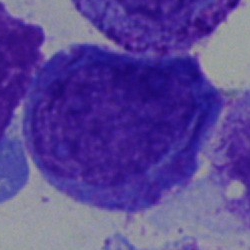 Specimen: bone marrow smear.
Cell: promyelocyte.